Bone marrow smear · 250×250:
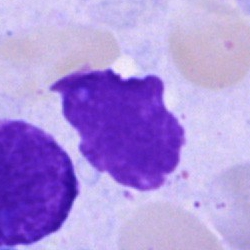

Morphology — artifact.